Bone marrow smear: 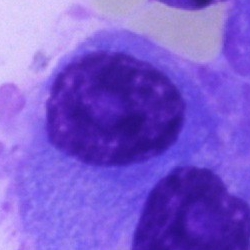
{"cell_type": "plasmacyte"}